Bone marrow aspirate smear: 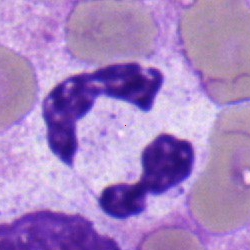Cell at the center identified as a polymorphonuclear neutrophil.